Bone marrow smear · cell of interest centered in the field.
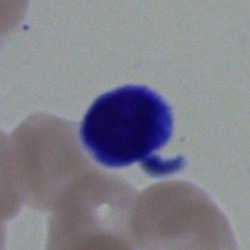

This is a lymphocyte.